Bone marrow aspirate smear:
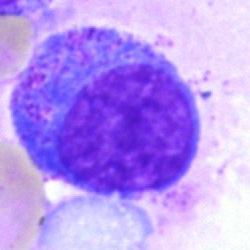 Morphology consistent with a promyelocyte.